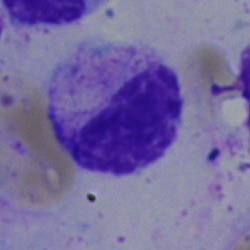Single-cell crop from a bone marrow smear: stab cell.